40× objective, oil immersion; cropped around one cell; bone marrow aspirate smear
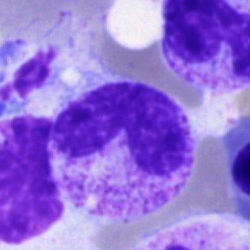

This is a neutrophil (band).